Pappenheim-stained. 250×250. Bone marrow aspirate smear.
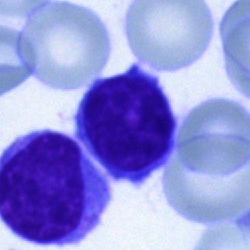
Morphology consistent with a lymphocyte.